Field centered on one cell · 250×250 px · bone marrow aspirate smear — 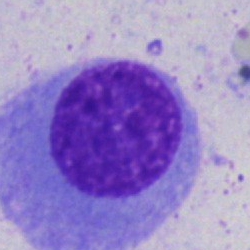 Showing a plasmacyte.